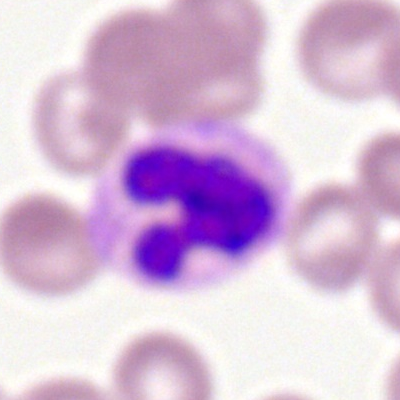Showing a polymorphonuclear neutrophil.